Bone marrow aspirate smear
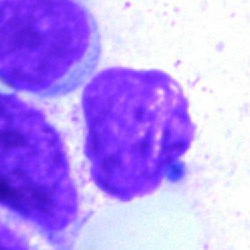Q: What is shown here?
A: Artefact.